Bone marrow smear.
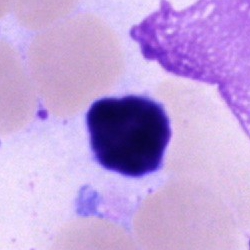

The cell is lymphocyte.